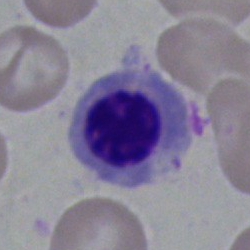Q: What is the morphological classification of this cell?
A: This is an erythroblast.